Bone marrow aspirate smear.
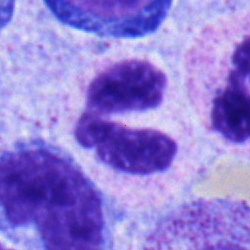A polymorphonuclear neutrophil.